MGG-stained; bone marrow aspirate smear — 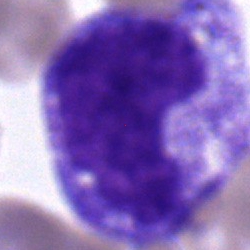Classification — metamyelocyte.